Bone marrow aspirate smear:
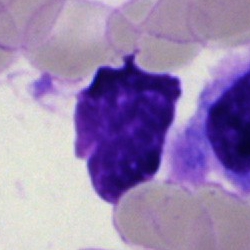
Cell = artifact.